Field centered on one cell. Peripheral blood film:
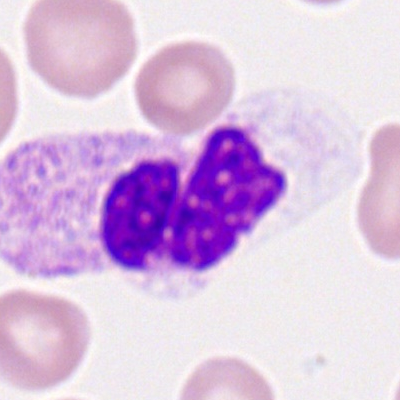
Q: What cell is this?
A: It is a neutrophil (segmented).